Bone marrow aspirate smear; 250 by 250 pixels — 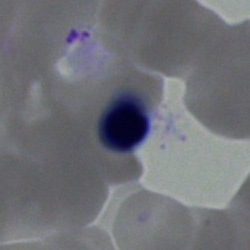 Cell type — normoblast.